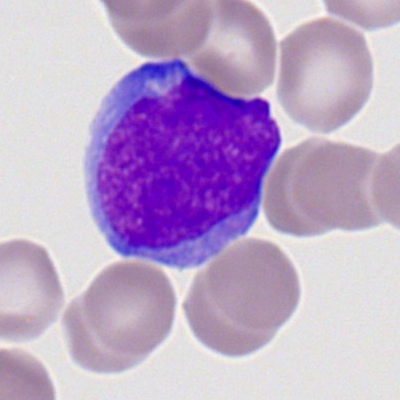

{"cell_type": "myeloid blast", "lineage": "myeloid"}